MGG-stained · bone marrow aspirate smear: 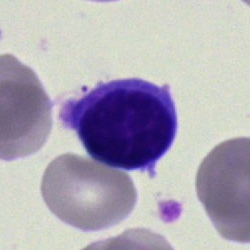A lymphocyte.